Bone marrow aspirate smear. Cropped around one cell:
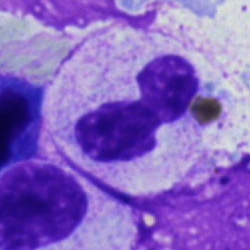

{"cell_type": "segmented neutrophil"}